May-Grünwald-Giemsa/Pappenheim stain · bone marrow smear · brightfield microscopy, 40× oil immersion
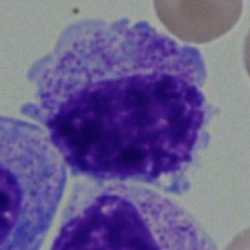
Morphology consistent with a myelocyte.